Bone marrow smear: 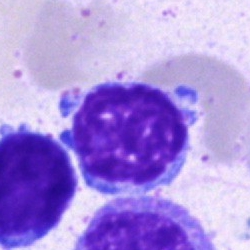 Classification: lymphocyte.